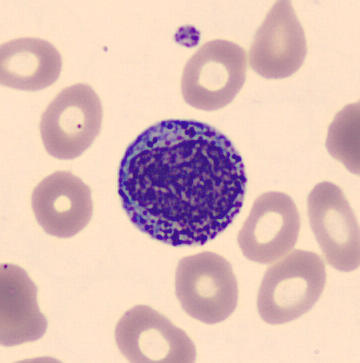
Morphology → progranulocyte.
360 by 363 pixels; peripheral blood smear.